Bone marrow smear. Brightfield, 40× oil-immersion objective
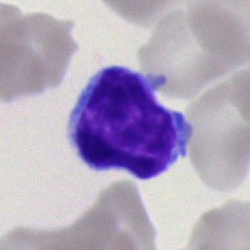

Q: What is the morphological classification of this cell?
A: This is a lymphocyte.